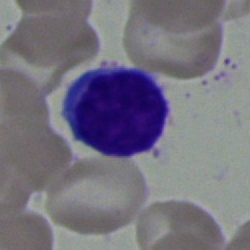 The classification is lymphocyte.